May-Grünwald-Giemsa stain; bone marrow aspirate smear
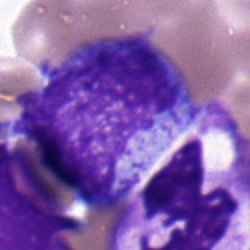 The cell is myelocyte.